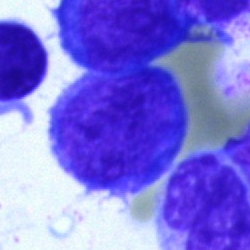 Q: Which cell type is shown here?
A: This is a blast.